Bone marrow aspirate smear — 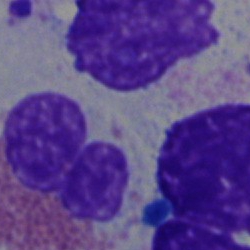 Morphology consistent with an eosinophilic granulocyte.